Bone marrow aspirate smear:
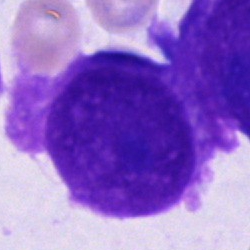 Morphological class = unidentifiable cell.